Peripheral blood film · cell of interest centered in the field · 400 by 400 pixels: 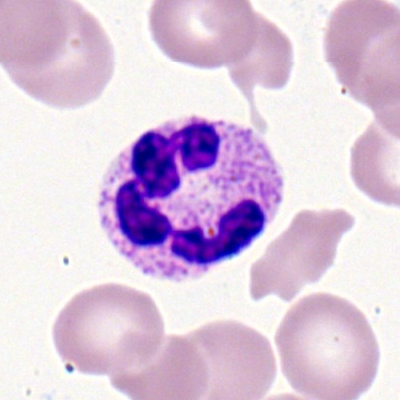Showing a segmented neutrophil.